Bone marrow smear.
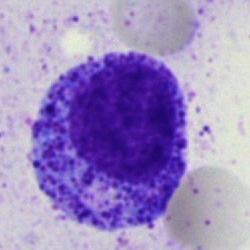 Showing a promyelocyte.